Pappenheim-stained · bone marrow smear — 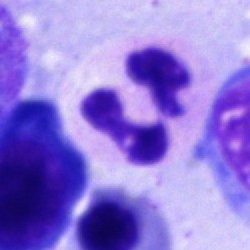

Cell — segmented neutrophil.